Bone marrow aspirate smear — 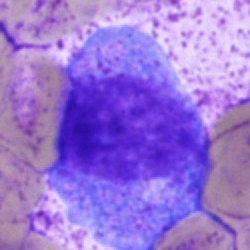
Cell at the center identified as a promyelocyte.